Bone marrow aspirate smear · field centered on one cell.
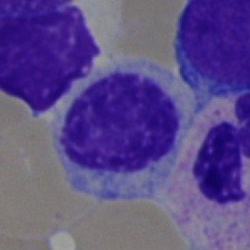Morphology consistent with a lymphocyte.